Bone marrow aspirate smear; cropped around one cell: 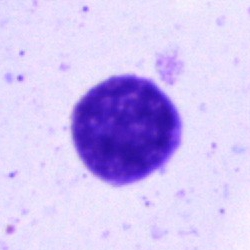

Specimen: bone marrow smear.
Classification: artifact.